Bone marrow smear — 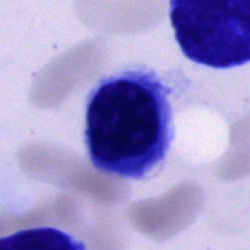 Cell type: unidentifiable cell.